Bone marrow smear:
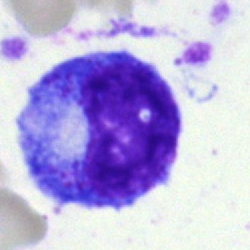
Classification: progranulocyte.